Cell of interest centered in the field · bone marrow aspirate smear · 250 by 250 pixels: 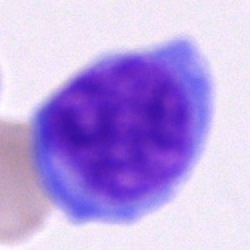 Morphology consistent with a blast.